Peripheral blood film
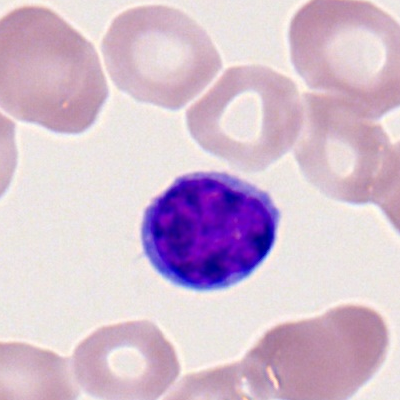This is a typical lymphocyte.